Bone marrow smear
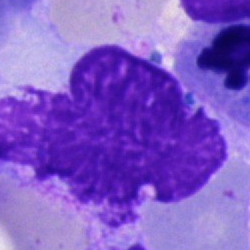 {"cell_type": "artifact"}